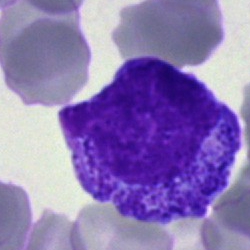
{"cell_type": "promyelocyte", "lineage": "myeloid"}